Brightfield, 40× oil-immersion objective. Bone marrow aspirate smear. 250 by 250 pixels
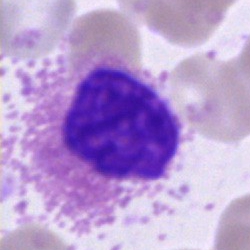
Showing an eosinophilic granulocyte.